Bone marrow smear.
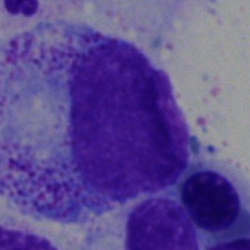Showing a myelocyte.